40× objective, oil immersion. May-Grünwald-Giemsa stain. Bone marrow smear.
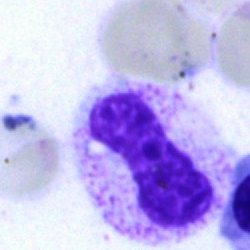
The morphological class is band-form neutrophil.